Bone marrow smear:
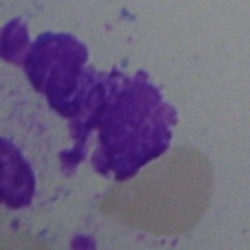 Specimen: bone marrow smear.
Cell: artefact.